Brightfield microscopy, 40× oil immersion; bone marrow smear; field centered on one cell: 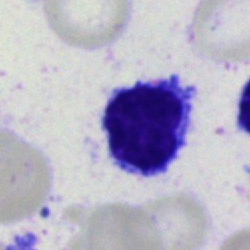
Morphology — lymphocyte.